Bone marrow smear: 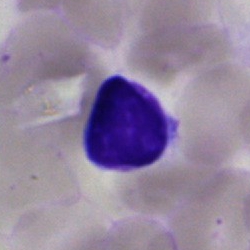 Impression — lymphocyte.